May-Grünwald-Giemsa stain · brightfield microscopy, 40× oil immersion · bone marrow aspirate smear: 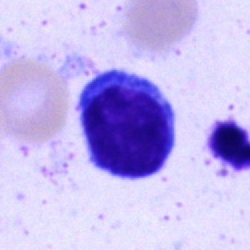Q: What is the morphological classification of this cell?
A: Lymphocyte.